Bone marrow smear; 40× oil immersion
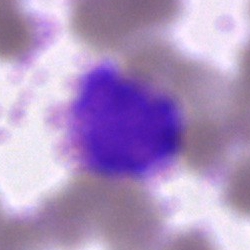Morphology consistent with an artifact.